Cropped around one cell. Bone marrow aspirate smear.
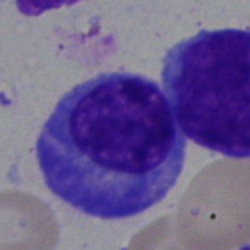Morphology consistent with a plasmacyte.